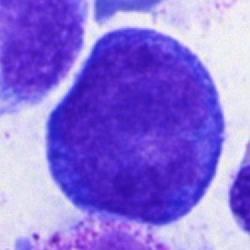
A pronormoblast on a bone marrow smear.